Bone marrow aspirate smear: 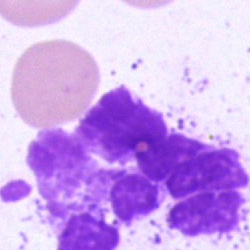

The cell shown is an artefact.